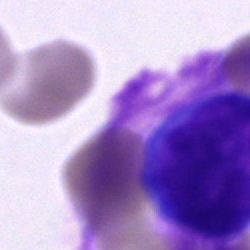{"cell_type": "artefact"}